Bone marrow smear. Image size 250×250.
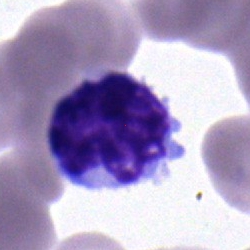 Impression — lymphocyte.